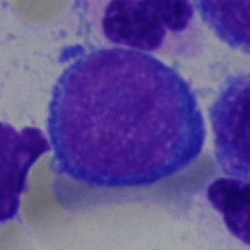

Specimen: bone marrow aspirate smear.
Cell type: nucleated red blood cell.